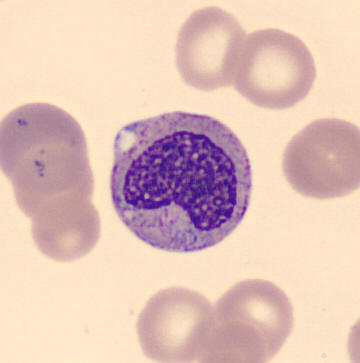

A metamyelocyte.
Image: Peripheral blood smear; automated cell imaging (CellaVision DM96).